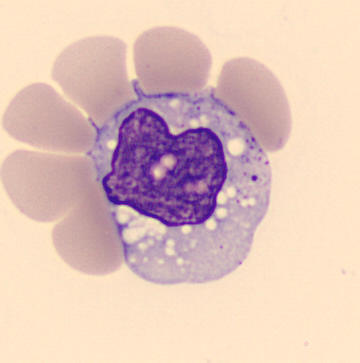Morphology → monocyte. Image: Peripheral blood film · single-cell crop · May-Grünwald-Giemsa-stained.